Bone marrow smear.
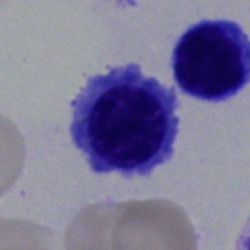The classification is erythroblast.